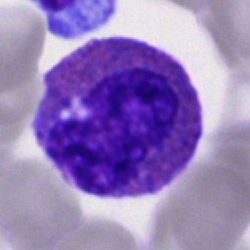

Q: What cell is this?
A: This is an eosinophilic granulocyte.